Bone marrow smear.
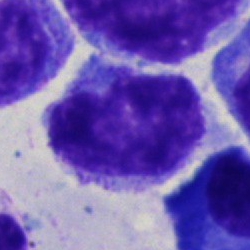
Q: What is the morphological classification of this cell?
A: It is a monocyte.